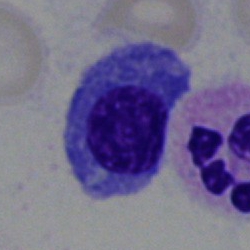
Q: Which cell type is shown here?
A: Erythroblast.